Bone marrow aspirate smear; brightfield microscopy, 40× oil immersion
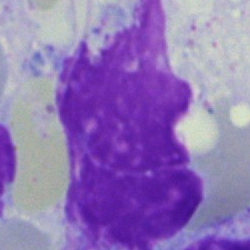

Cell = artefact.